Bone marrow smear.
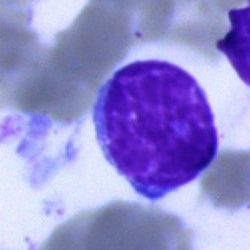

Impression → lymphocyte.